250 by 250 pixels. Brightfield, 40× oil-immersion objective. Bone marrow smear — 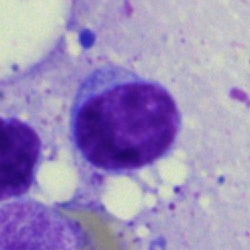
Morphology consistent with a lymphocyte.